Pappenheim-stained · bone marrow aspirate smear · 40× oil immersion:
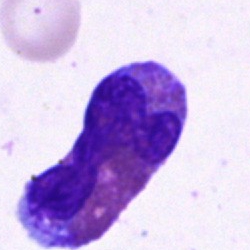The cell shown is an eosinophil.